Bone marrow smear
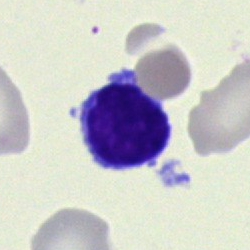

Morphology → lymphocyte.